Bone marrow aspirate smear: 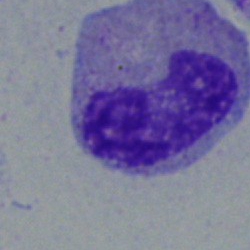
Specimen: bone marrow aspirate smear.
Cell: metamyelocyte.